Bone marrow aspirate smear; May-Grünwald-Giemsa/Pappenheim stain.
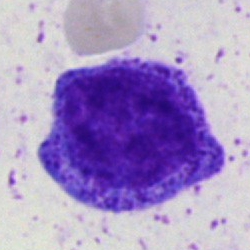
Cell type — promyelocyte.